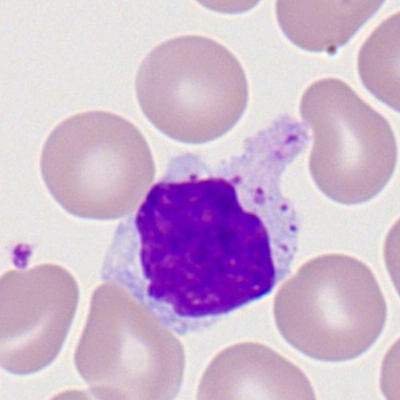
Q: Identify the cell.
A: This is a typical lymphocyte.